Cropped around one cell · Pappenheim-stained · bone marrow smear.
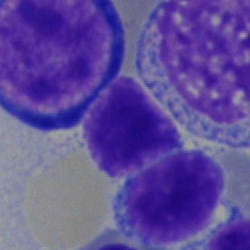Q: What is the morphological classification of this cell?
A: This is a lymphocyte.